Field centered on one cell. MGG-stained. Bone marrow aspirate smear:
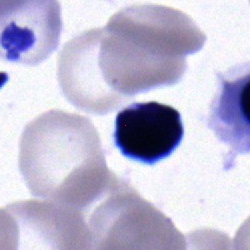 Q: What type of cell is this?
A: Lymphocyte.